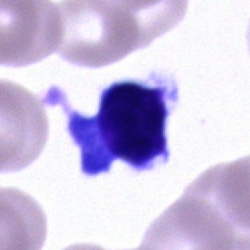 Morphological class = unidentifiable cell.